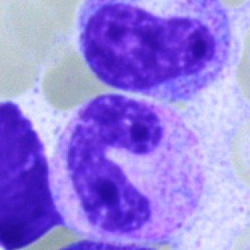
Morphology — stab cell.